250 by 250 pixels · bone marrow aspirate smear
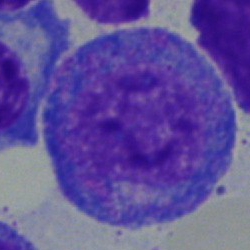Cell type = promyelocyte.